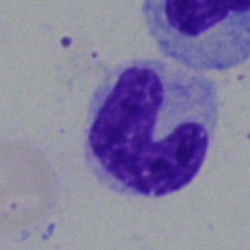Showing a band-form neutrophil.